Bone marrow smear: 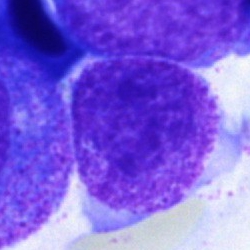

Classification — myelocyte.